250×250 · bone marrow smear · cropped around one cell — 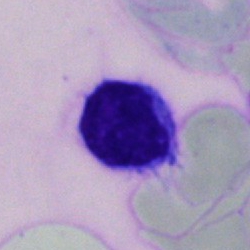

Specimen: bone marrow aspirate smear.
Cell type: lymphocyte.
Lineage: lymphoid.